Bone marrow smear
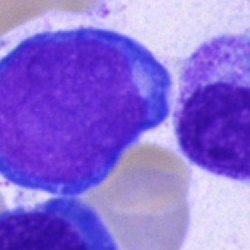
Morphology — proerythroblast.